40× oil immersion; bone marrow aspirate smear:
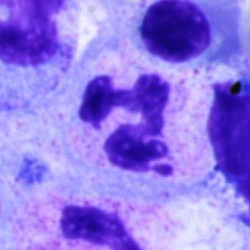 Specimen: bone marrow smear.
Cell type: polymorphonuclear neutrophil.